MGG-stained · bone marrow smear
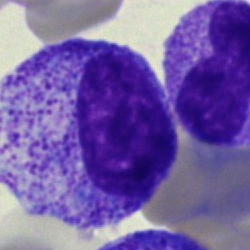
Impression — myelocyte.